40× objective, oil immersion · bone marrow aspirate smear — 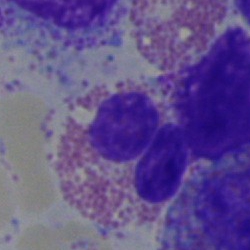{"cell_type": "eosinophilic granulocyte", "lineage": "myeloid"}